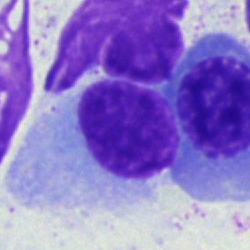 Specimen: bone marrow aspirate smear.
Morphological class: lymphocyte.
Lineage: lymphoid.